Bone marrow smear. May-Grünwald-Giemsa stain.
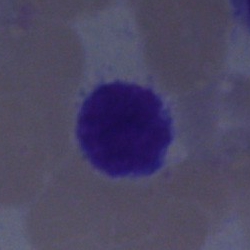
Impression — lymphocyte.